Field centered on one cell. Bone marrow smear: 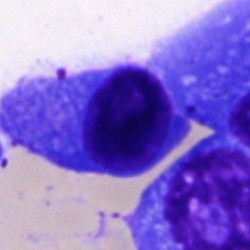The cell shown is a plasmacyte.